Peripheral blood film.
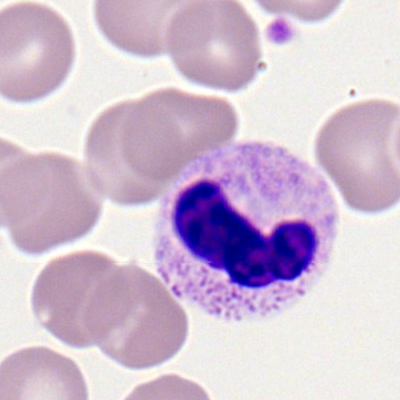 Impression — neutrophil (segmented).